Bone marrow aspirate smear:
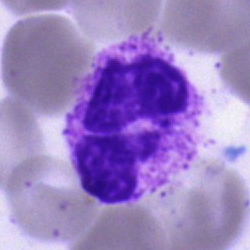
Q: What cell is this?
A: A neutrophil (segmented).